Bone marrow aspirate smear. Single-cell crop.
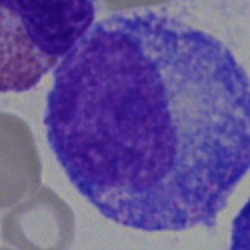 Classification = promyelocyte.